Bone marrow aspirate smear. Cell of interest centered in the field.
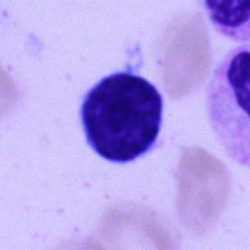 The cell shown is a lymphocyte.